Bone marrow aspirate smear · cropped around one cell.
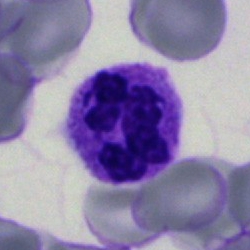 Specimen: bone marrow aspirate smear.
Cell: neutrophil (segmented).